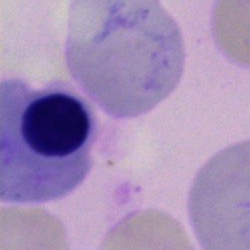
Specimen: bone marrow smear.
Classification: nucleated red blood cell.
Lineage: erythroid.